Peripheral blood film.
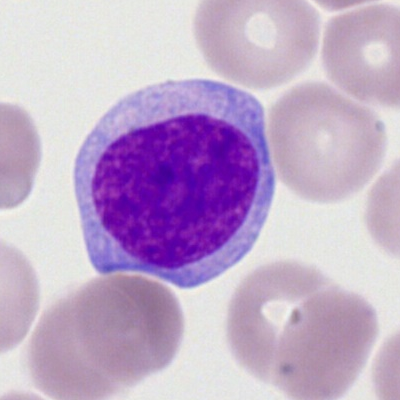Cell at the center identified as a myeloblast.